Bone marrow aspirate smear.
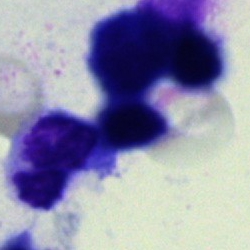

{"cell_type": "artefact"}